Brightfield microscopy, 40× oil immersion. Bone marrow smear — 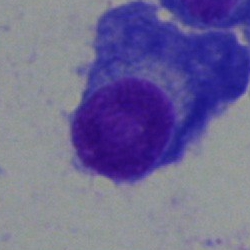

This is a plasma cell.